Brightfield microscopy, 40× oil immersion. 250×250 px. Bone marrow aspirate smear
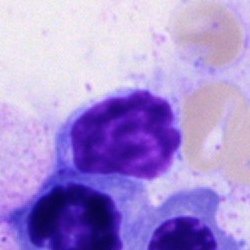
The cell shown is a lymphocyte.